MGG-stained · bone marrow smear — 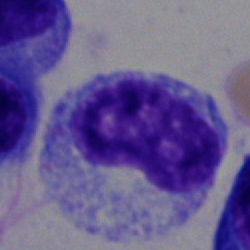
Q: Which cell type is shown here?
A: This is a metamyelocyte.